Bone marrow aspirate smear; 40× oil immersion.
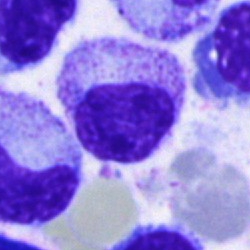

Q: What is the morphological classification of this cell?
A: It is a myelocyte.